Bone marrow smear. Image size 250×250. MGG-stained — 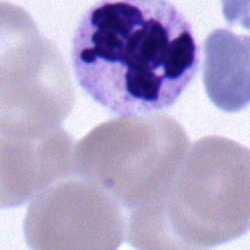
The cell shown is a neutrophil (segmented).